Bone marrow aspirate smear. Single-cell crop:
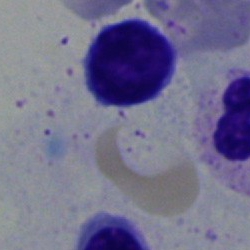
This is a lymphocyte.